250 by 250 pixels · bone marrow aspirate smear · MGG-stained.
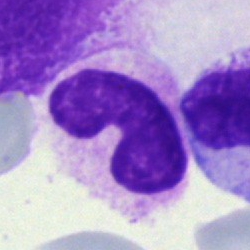 Morphological class — band-form neutrophil.